40× objective, oil immersion; bone marrow smear:
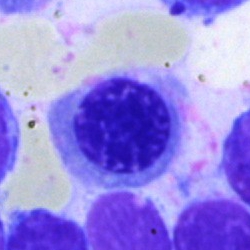Cell type = nucleated red cell.